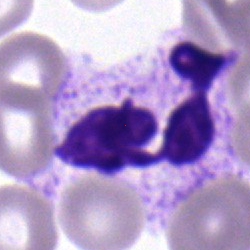Classification: polymorphonuclear neutrophil.